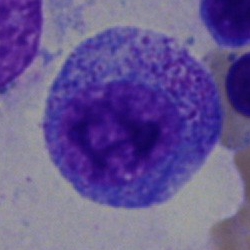 Classification = promyelocyte.